Peripheral blood film
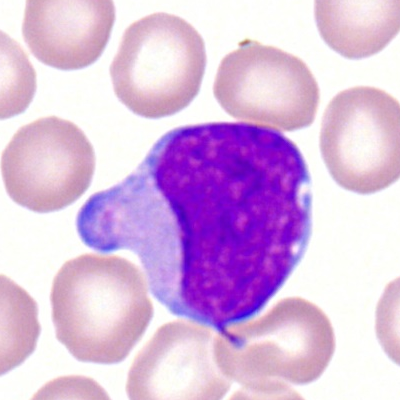

The cell type is myeloblast.